Bone marrow aspirate smear · 40× oil immersion: 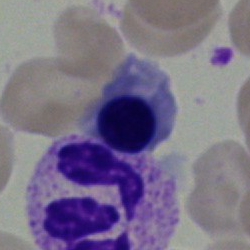 Showing an erythroblast.